Bone marrow aspirate smear.
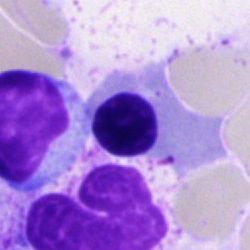

Morphological class = nucleated red blood cell.